Bone marrow smear:
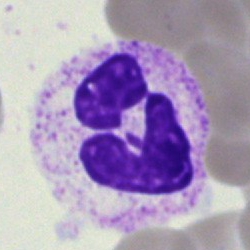

Classification — neutrophil (segmented).